Bone marrow aspirate smear:
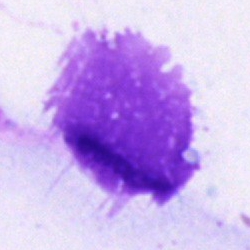
Q: What is shown here?
A: It is an artifact.